May-Grünwald-Giemsa stain · bone marrow aspirate smear:
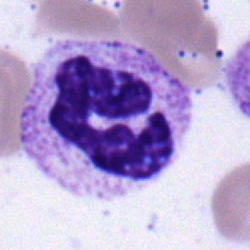

Morphological class — polymorphonuclear neutrophil.